Bone marrow aspirate smear.
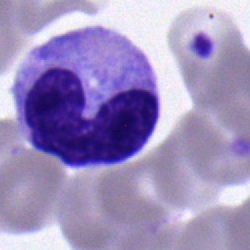

Showing a band neutrophil.